Brightfield microscopy, 40× oil immersion. Cropped around one cell. Bone marrow aspirate smear.
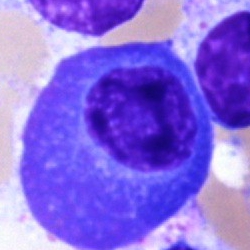Cell — plasma cell.